Bone marrow aspirate smear:
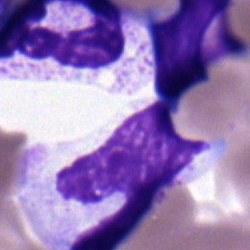 Specimen: bone marrow aspirate smear.
Classification: neutrophil (segmented).
Lineage: myeloid.